Bone marrow smear
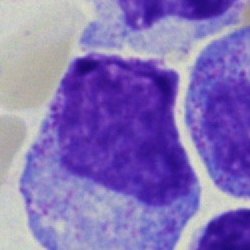

Q: What is shown here?
A: This is a progranulocyte.